Field centered on one cell. 40× oil immersion. Bone marrow smear
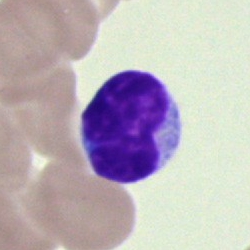 The cell shown is a lymphocyte.